Bone marrow smear — 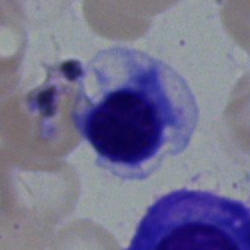
{"cell_type": "nucleated red blood cell"}